Bone marrow smear.
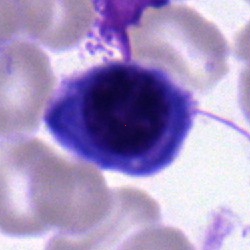 Impression → plasmacyte.